May-Grünwald-Giemsa/Pappenheim stain; bone marrow smear — 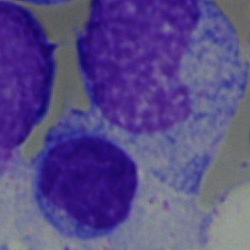
{"cell_type": "lymphocyte", "lineage": "lymphoid"}